Bone marrow smear. MGG-stained: 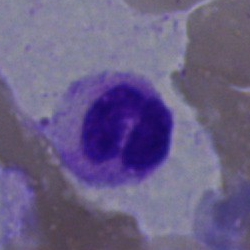
Showing a segmented neutrophil.